Bone marrow smear — 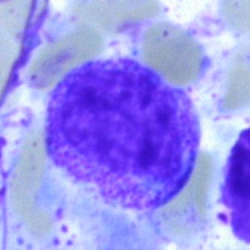
A myelocyte.